Bone marrow smear: 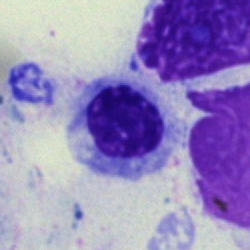

This is a nucleated red blood cell.